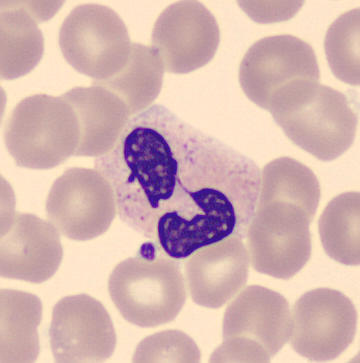 Cell: segmented neutrophil. 360×363 · CellaVision DM96 · peripheral blood smear.